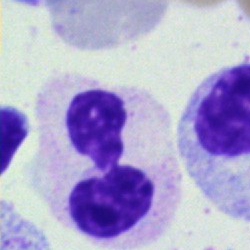The morphological class is neutrophil (segmented).